Bone marrow smear:
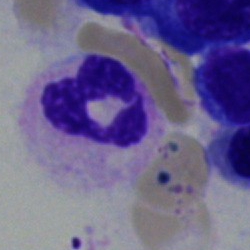
Specimen: bone marrow smear.
Cell: segmented neutrophil.